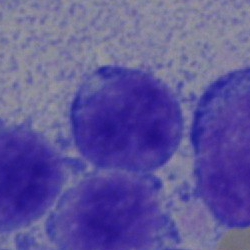This is a lymphocyte.